Bone marrow aspirate smear. Image size 250×250 — 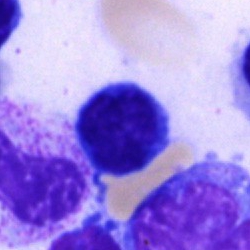
Lymphocyte.